Bone marrow smear: 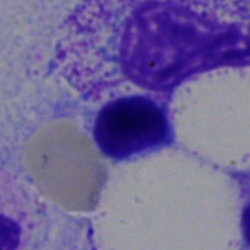
Morphology consistent with a lymphocyte.